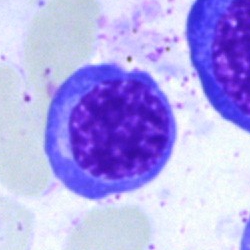A nucleated red cell on a bone marrow smear.